250×250; bone marrow aspirate smear — 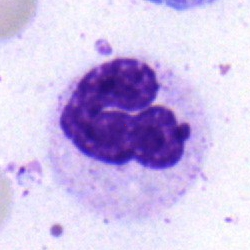
Specimen: bone marrow smear.
Cell type: polymorphonuclear neutrophil.
Lineage: myeloid.